250×250; field centered on one cell; bone marrow aspirate smear.
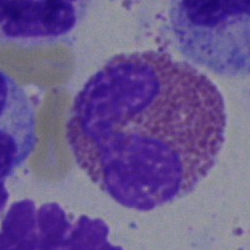{"cell_type": "eosinophilic granulocyte"}